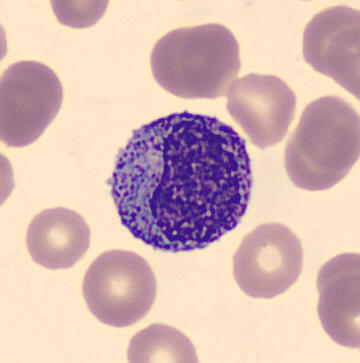
Cell at the center identified as a myelocyte.
Preparation: 360×363; peripheral blood film.